Peripheral blood smear — 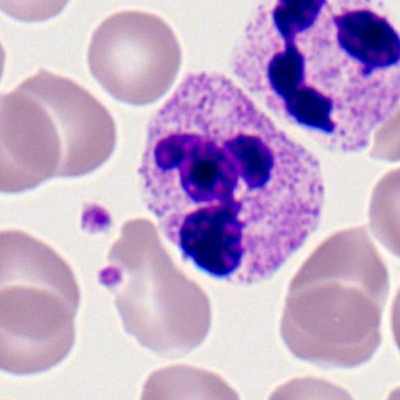Morphological class: neutrophil (segmented).